Peripheral blood film. Imaged on a CellaVision DM96 analyser. MGG stain
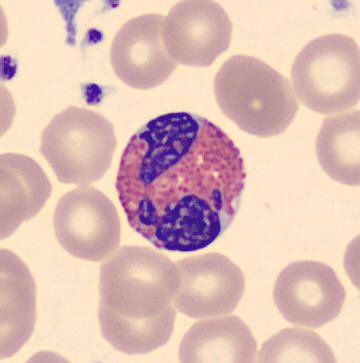Cell at the center identified as an eosinophil.